Bone marrow aspirate smear · brightfield, 40× oil-immersion objective — 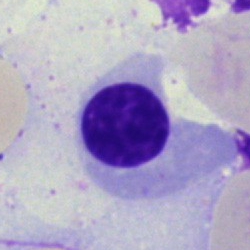
Morphology consistent with a nucleated red cell.